Bone marrow smear; field centered on one cell; image size 250×250: 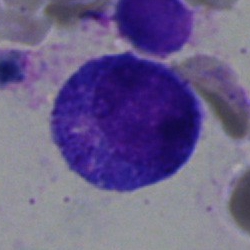
Specimen: bone marrow aspirate smear.
Classification: promyelocyte.